Bone marrow aspirate smear.
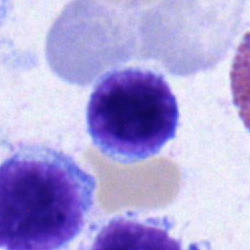
The cell shown is a lymphocyte.